Bone marrow smear · 250 by 250 pixels:
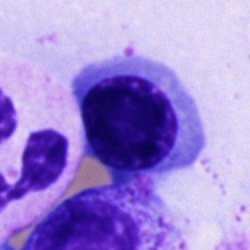 Q: Which cell type is shown here?
A: A nucleated red cell.